250×250; bone marrow smear — 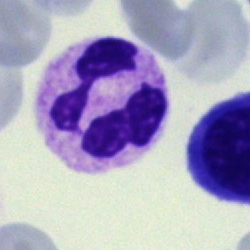 This is a polymorphonuclear neutrophil.